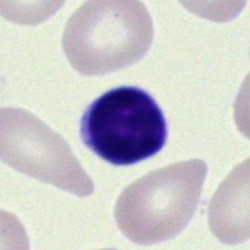

Single-cell crop from a bone marrow smear: lymphocyte.